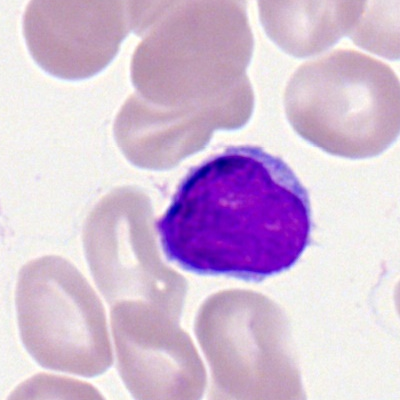

The morphological class is typical lymphocyte.